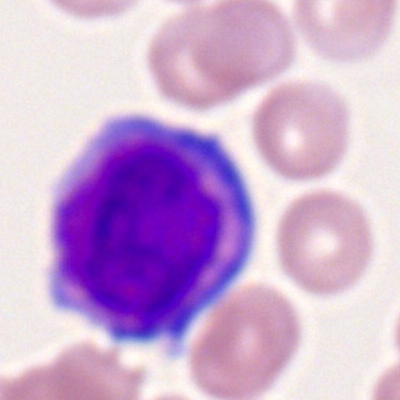

Cell type = myeloblast.